Peripheral blood smear
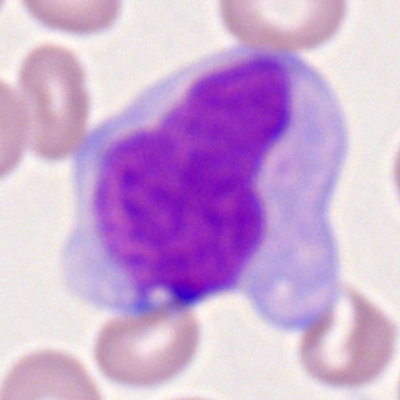 Q: Identify the cell.
A: It is a monocyte.